Single-cell crop · bone marrow smear
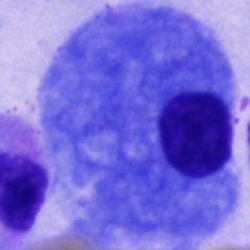 Plasma cell.